Bone marrow aspirate smear: 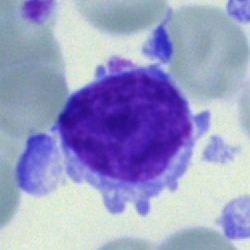 Cell = lymphocyte.